Bone marrow smear. MGG-stained:
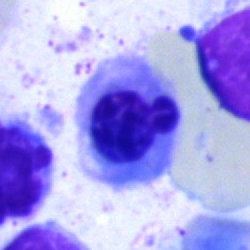
A normoblast.